Peripheral blood film; cell of interest centered in the field.
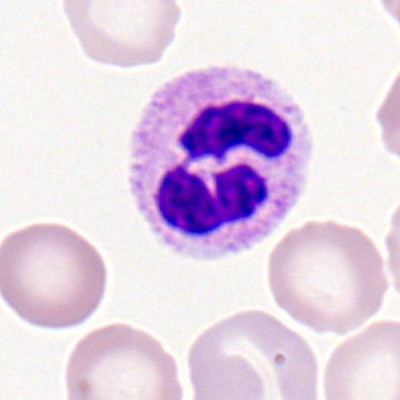Neutrophil (segmented).